Bone marrow smear · Pappenheim-stained:
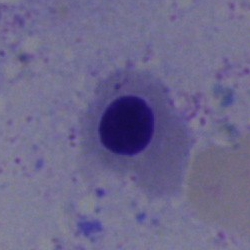Morphological class — erythroblast.